Bone marrow aspirate smear: 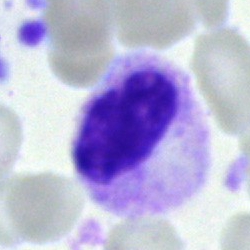 Morphology consistent with a metamyelocyte.